Peripheral blood film: 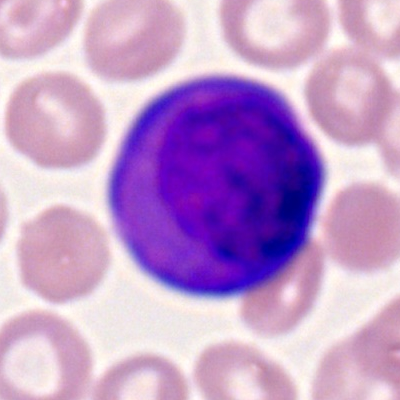
Morphology — myeloblast.